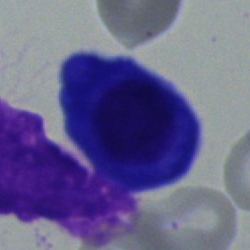
Classification = plasmacyte.